Bone marrow aspirate smear. Field centered on one cell: 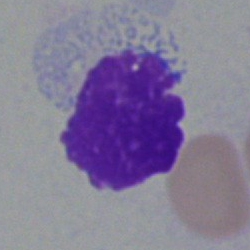Showing an artifact.